Bone marrow smear: 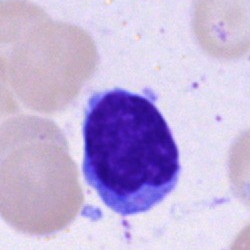 Q: Which cell type is shown here?
A: A lymphocyte.